Bone marrow smear: 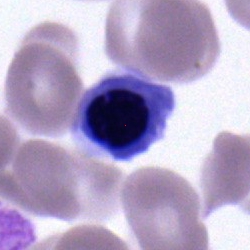
Morphological class: nucleated red cell.